250×250 px. Bone marrow aspirate smear: 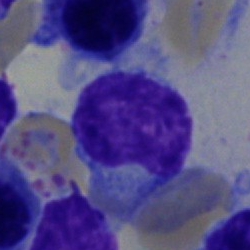{"cell_type": "lymphocyte"}